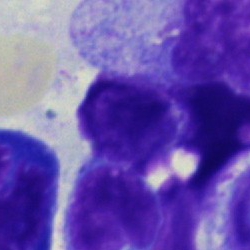
Cell type: artifact.